Image size 250×250; bone marrow smear; brightfield, 40× oil-immersion objective — 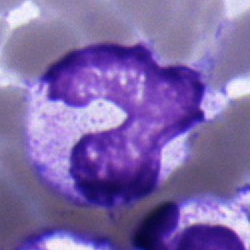

{"cell_type": "band-form neutrophil", "lineage": "myeloid"}